Bone marrow aspirate smear — 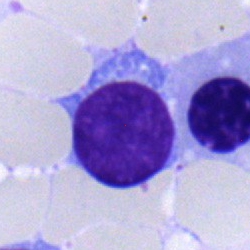Cell at the center identified as a lymphocyte.